Bone marrow smear · 250 by 250 pixels:
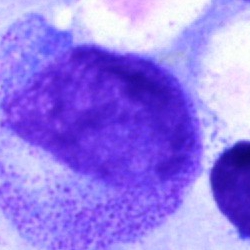
Myelocyte.